Field centered on one cell; bone marrow aspirate smear.
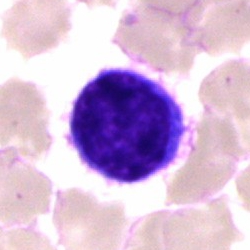Q: Identify the cell.
A: Lymphocyte.